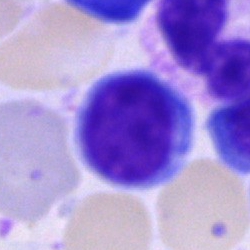

The classification is lymphocyte.